Single-cell crop. Bone marrow smear. 40× objective, oil immersion: 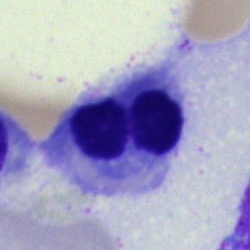Showing an erythroblast.